Cropped around one cell · bone marrow smear · 40× oil immersion: 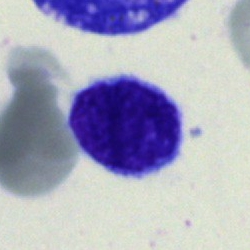Specimen: bone marrow smear.
Morphological class: lymphocyte.